40× objective, oil immersion; bone marrow aspirate smear: 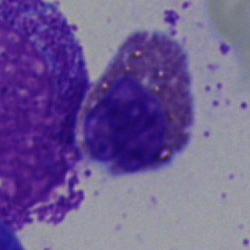

Specimen: bone marrow smear.
Morphological class: eosinophilic granulocyte.